Pappenheim-stained. 40× oil immersion. Bone marrow aspirate smear — 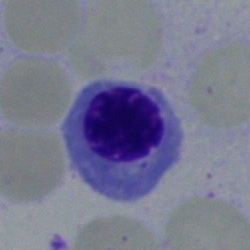Q: Identify the cell.
A: Nucleated red cell.